Bone marrow aspirate smear
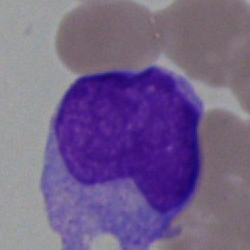The cell type is blast.